Bone marrow aspirate smear:
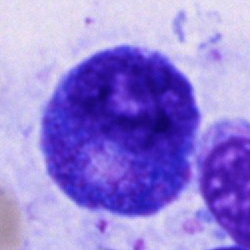The classification is progranulocyte.